Bone marrow smear: 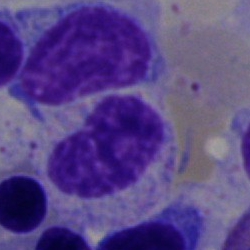

Morphology consistent with a stab cell.